Bone marrow aspirate smear — 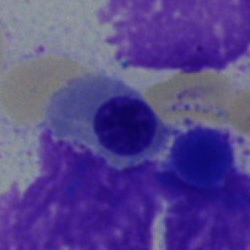

This is an erythroblast.